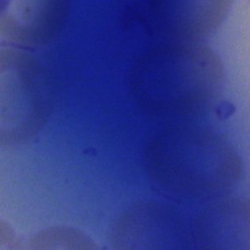 Morphology → artefact.